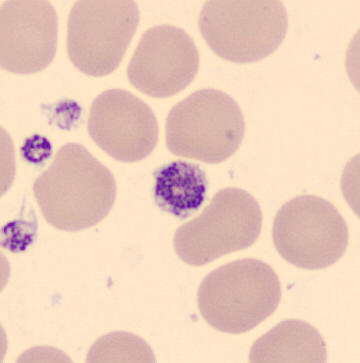

Peripheral blood film. A platelet.